Bone marrow aspirate smear.
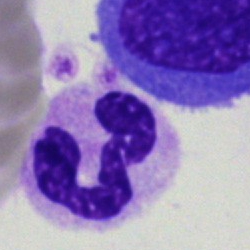 Cell type: segmented neutrophil.